Bone marrow smear:
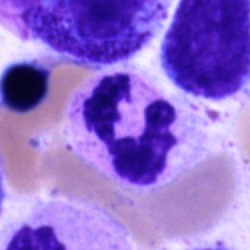 Morphology → neutrophil (segmented).